Bone marrow aspirate smear; image size 250×250; cropped around one cell
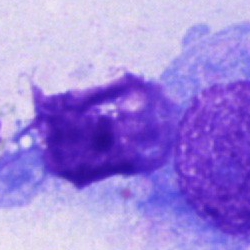 Morphology consistent with an artefact.